40× objective, oil immersion; bone marrow aspirate smear; MGG-stained — 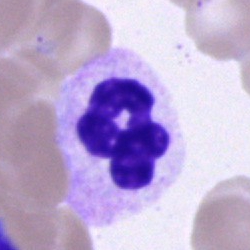
Cell type: neutrophil (segmented).